Bone marrow smear:
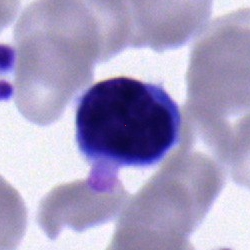

Morphology consistent with a lymphocyte.